Bone marrow smear
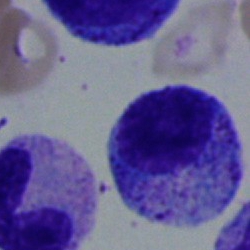

Cell type = myelocyte.